Peripheral blood film
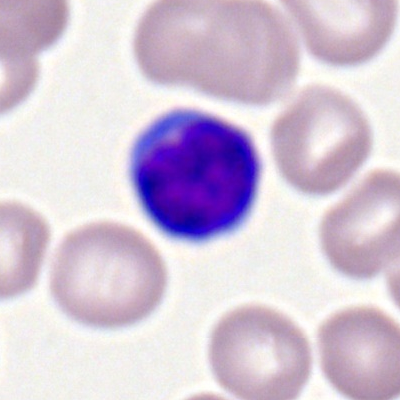
Morphology consistent with a typical lymphocyte.